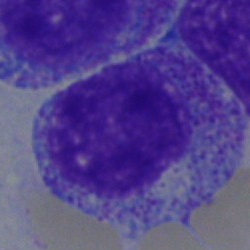Single-cell crop from a bone marrow smear: myelocyte.